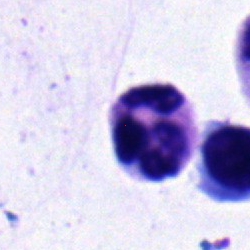

Morphology consistent with a polymorphonuclear neutrophil.